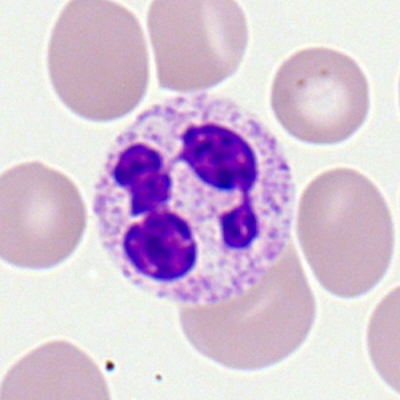
The cell type is segmented neutrophil.